Bone marrow smear; May-Grünwald-Giemsa stain
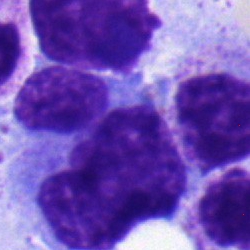Specimen: bone marrow aspirate smear.
Cell type: myelocyte.
Lineage: myeloid.